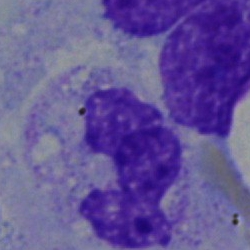 Bone marrow smear showing a polymorphonuclear neutrophil.